Brightfield microscopy, 40× oil immersion. Bone marrow aspirate smear. Single-cell crop: 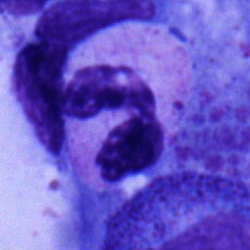Specimen: bone marrow smear.
Morphological class: neutrophil (segmented).